Bone marrow aspirate smear:
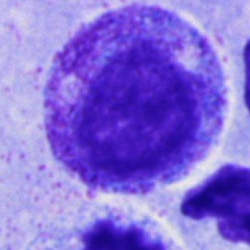

Specimen: bone marrow smear.
Morphological class: promyelocyte.